Bone marrow aspirate smear — 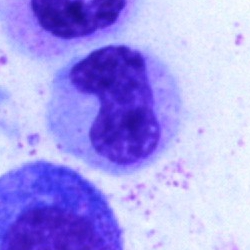A stab cell.